Bone marrow smear:
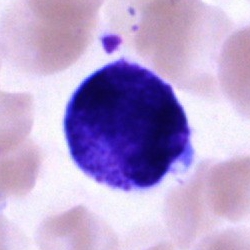 This is a progranulocyte.